Field centered on one cell. Bone marrow smear: 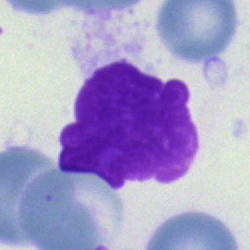The cell shown is an artifact.